Brightfield microscopy, 40× oil immersion; May-Grünwald-Giemsa/Pappenheim stain; bone marrow smear:
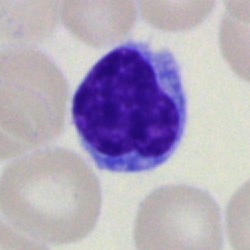

Cell type: lymphocyte.